Bone marrow smear; 250×250 px.
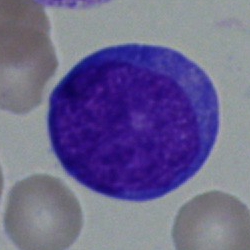 A blast.